Bone marrow aspirate smear · 250×250 px — 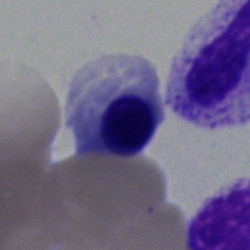
Morphology consistent with a normoblast.